Bone marrow smear.
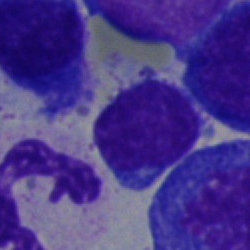 A lymphocyte.